Bone marrow aspirate smear — 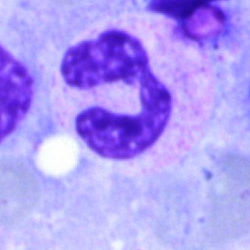The cell is neutrophil (segmented).